Bone marrow aspirate smear · cropped around one cell · MGG-stained:
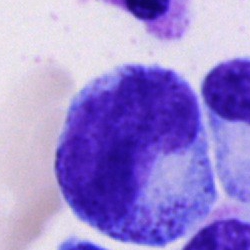

Q: What cell is this?
A: It is a promyelocyte.